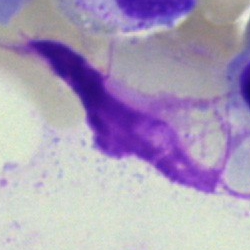Q: What is shown here?
A: Artifact.